Bone marrow smear. Field centered on one cell. 250×250 px: 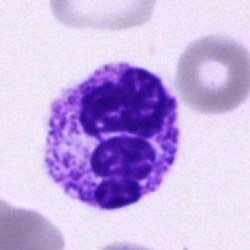
Specimen: bone marrow smear.
Cell: polymorphonuclear neutrophil.
Lineage: myeloid.